Bone marrow aspirate smear:
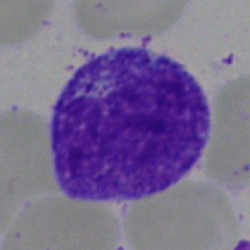 Myelocyte.